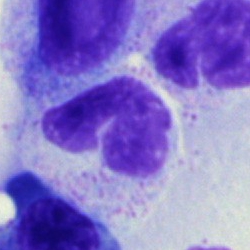 Morphology consistent with a stab cell.